Bone marrow smear · cropped around one cell · 250×250 px.
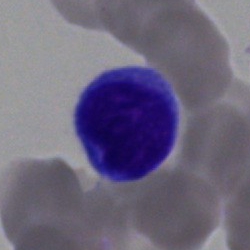
Cell at the center identified as a lymphocyte.